Bone marrow aspirate smear:
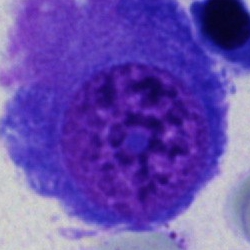This is a promyelocyte.